40× oil immersion; bone marrow aspirate smear:
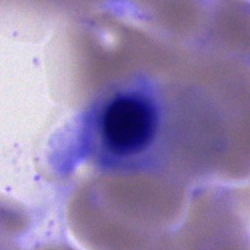Q: Which cell type is shown here?
A: It is a nucleated red blood cell.